Pappenheim-stained. Bone marrow aspirate smear.
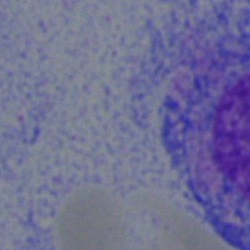A blast.